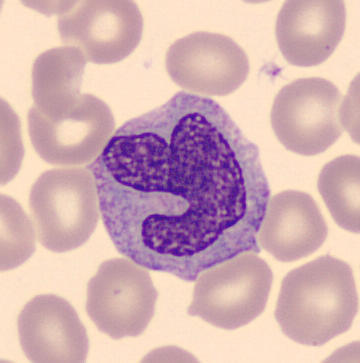
{"cell_type": "monocyte", "lineage": "myeloid"}
Peripheral blood film.